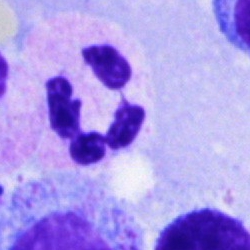

Morphology consistent with a polymorphonuclear neutrophil.